Cropped around one cell · bone marrow smear · brightfield microscopy, 40× oil immersion:
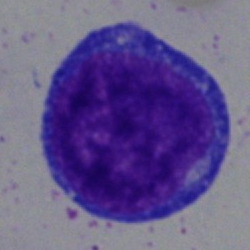
Morphology → proerythroblast.